Peripheral blood smear. Field centered on one cell
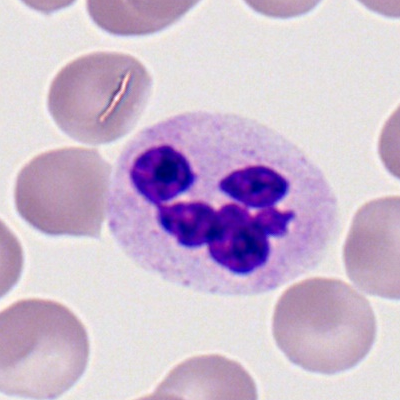 Morphology consistent with a neutrophil (segmented).